Bone marrow aspirate smear.
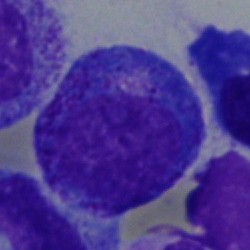Cell at the center identified as a promyelocyte.